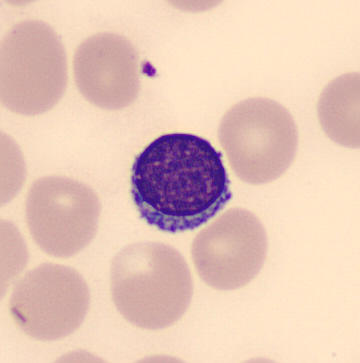Acquisition: Peripheral blood smear · image size 360×363.

Q: What type of cell is this?
A: A lymphocyte.